Peripheral blood film
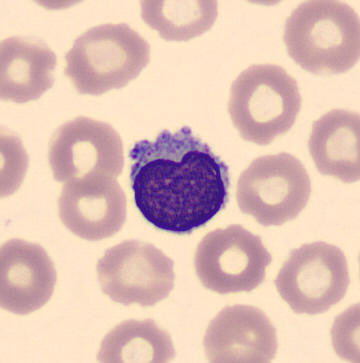 The morphological class is lymphocyte.